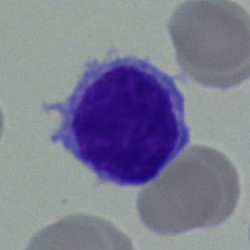

Q: What is the morphological classification of this cell?
A: Lymphocyte.